Brightfield, 100× oil-immersion objective. Peripheral blood smear — 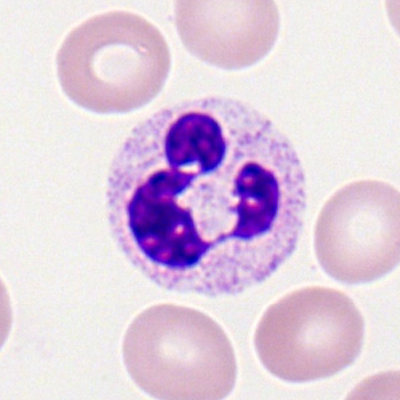

Neutrophil (segmented).